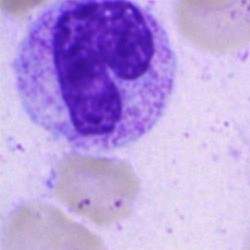

Q: Which cell type is shown here?
A: A band neutrophil.